Bone marrow smear. MGG-stained. Cropped around one cell.
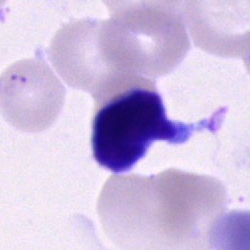

Lymphocyte.